Cell of interest centered in the field; bone marrow aspirate smear:
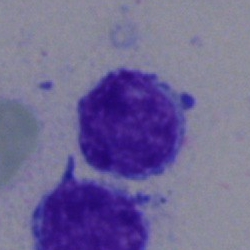
Showing a lymphocyte.